Cell of interest centered in the field · bone marrow aspirate smear · 250 by 250 pixels
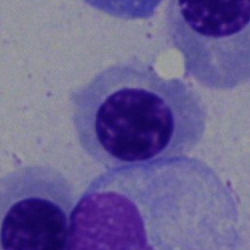A normoblast.